Bone marrow aspirate smear.
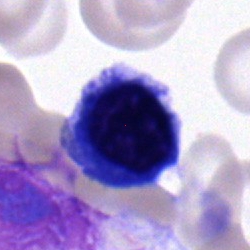The cell shown is an erythroblast.